Peripheral blood film.
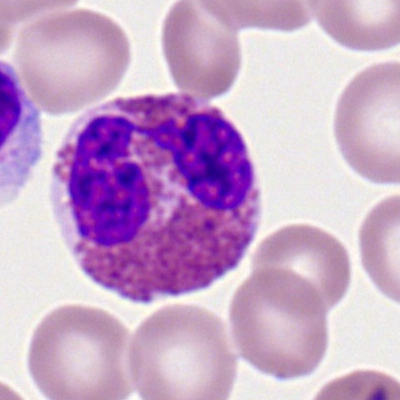

Morphological class: eosinophil.